Peripheral blood smear — 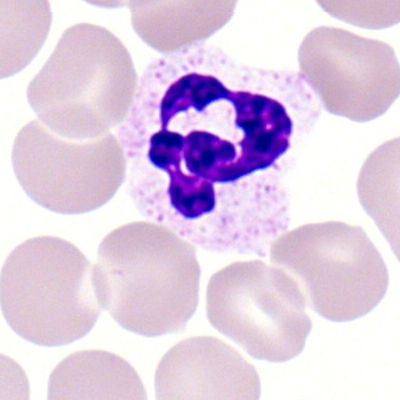
The cell shown is a neutrophil (segmented).